400 by 400 pixels; peripheral blood smear
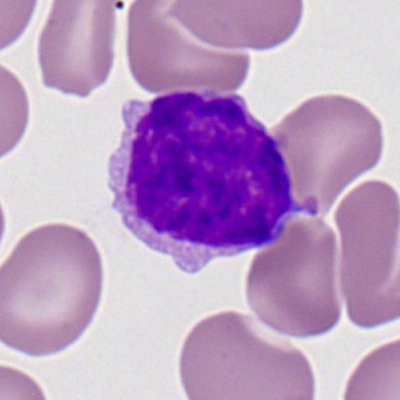 Q: What type of cell is this?
A: A lymphocyte.